Bone marrow smear: 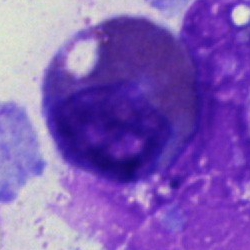Morphology consistent with an eosinophilic granulocyte.